Bone marrow aspirate smear. MGG-stained
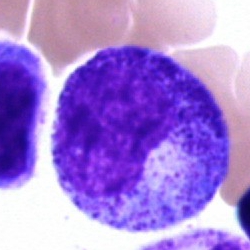 Impression → progranulocyte.